250 by 250 pixels; bone marrow aspirate smear — 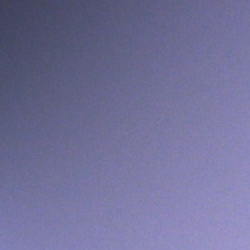Impression → artefact.